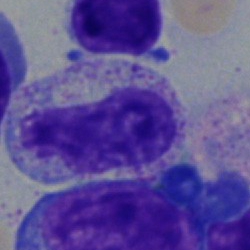

Bone marrow smear showing a metamyelocyte.